Bone marrow smear:
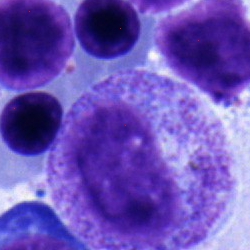Morphological class — metamyelocyte.